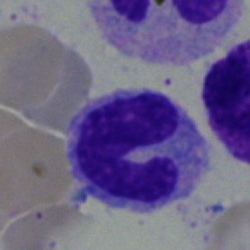

{"cell_type": "monocyte", "lineage": "myeloid"}